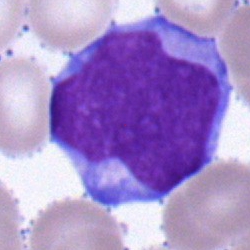Single-cell crop from a bone marrow smear: blast.